Bone marrow aspirate smear
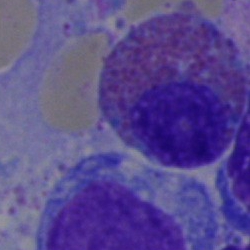 Cell type: eosinophilic granulocyte.